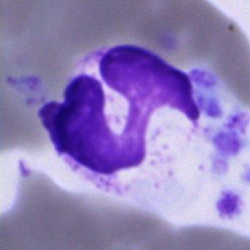 Morphological class: unidentifiable cell.